May-Grünwald-Giemsa/Pappenheim stain · bone marrow smear.
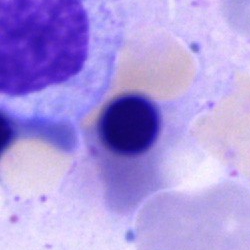 Morphology consistent with an erythroblast.